Single-cell crop; image size 250×250; bone marrow aspirate smear:
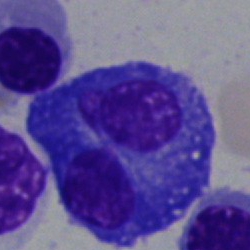
Cell type = plasma cell.